Bone marrow aspirate smear
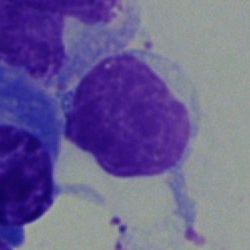

Cell type = lymphocyte.